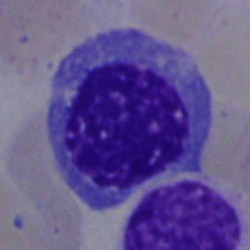 Classification = nucleated red cell.